Bone marrow aspirate smear
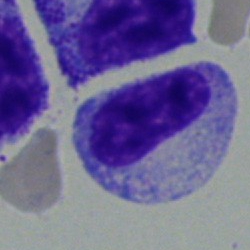

Q: What cell is this?
A: It is a myelocyte.